Bone marrow aspirate smear. Cell of interest centered in the field.
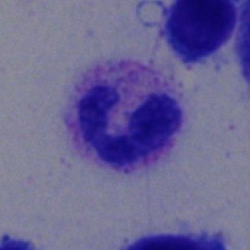 Q: What is shown here?
A: This is a segmented neutrophil.